Bone marrow smear. 250×250 px
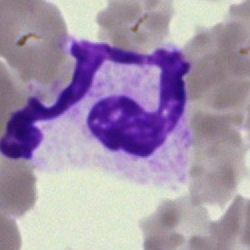 This is a segmented neutrophil.